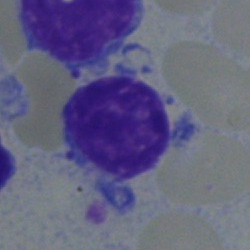
Q: What type of cell is this?
A: Lymphocyte.